Single-cell crop · peripheral blood smear:
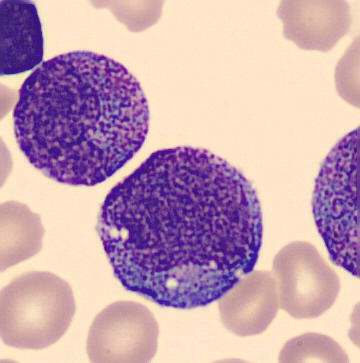 Specimen: peripheral blood film.
Cell: progranulocyte.